Bone marrow smear
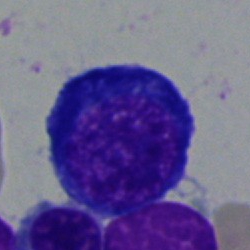 Morphology consistent with a nucleated red blood cell.